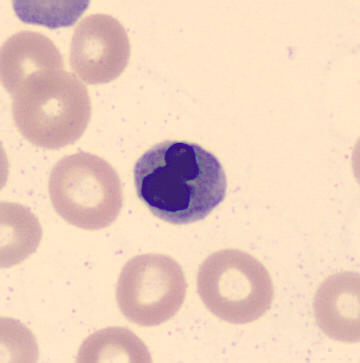
The cell is normoblast.